Bone marrow aspirate smear; 40× objective, oil immersion:
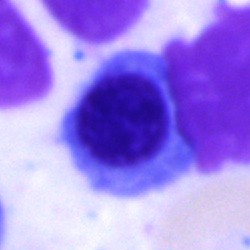
This is a normoblast.